Peripheral blood smear:
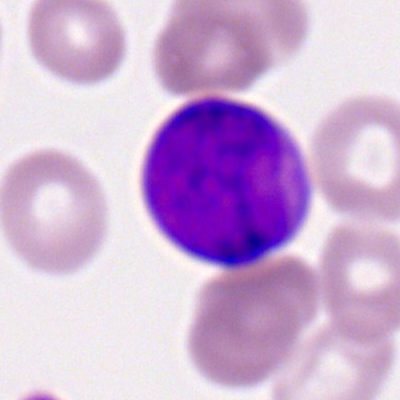 Morphological class = myeloblast.